Bone marrow aspirate smear: 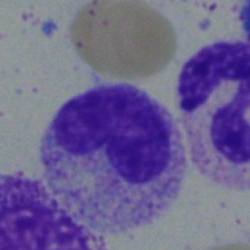
Cell type = band neutrophil.